Bone marrow smear
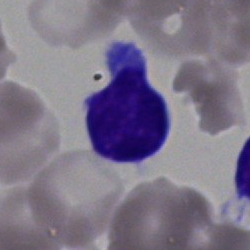 Cell type — lymphocyte.